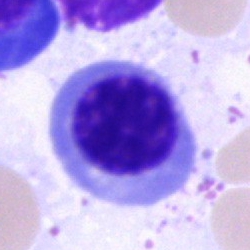Morphology → erythroblast.